Cell of interest centered in the field. Bone marrow aspirate smear:
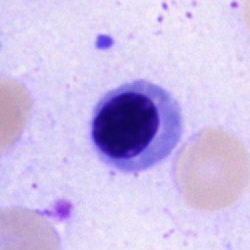 Morphology → nucleated red blood cell.